M8 digital microscope (Precipoint), 100× oil immersion · peripheral blood film: 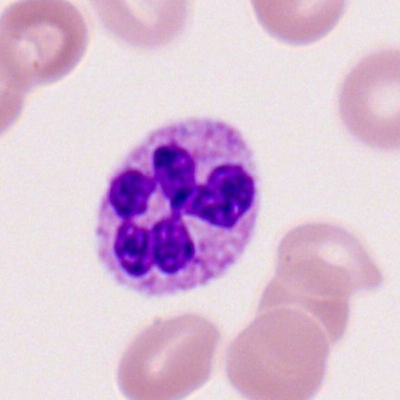

Q: What is shown here?
A: This is a segmented neutrophil.